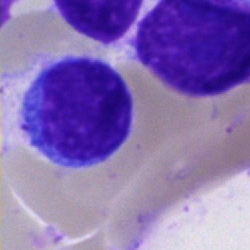
Lymphocyte.